Bone marrow aspirate smear
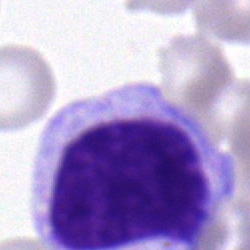 Specimen: bone marrow aspirate smear.
Morphological class: myelocyte.
Lineage: myeloid.